40× objective, oil immersion. Bone marrow smear. May-Grünwald-Giemsa stain.
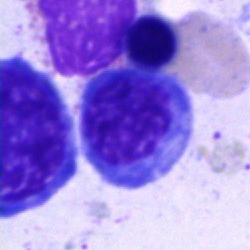
{"cell_type": "nucleated red blood cell"}